Pappenheim-stained; brightfield microscopy, 40× oil immersion; bone marrow smear.
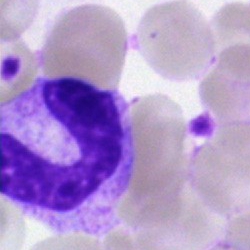Specimen: bone marrow smear.
Classification: band-form neutrophil.
Lineage: myeloid.